Bone marrow aspirate smear.
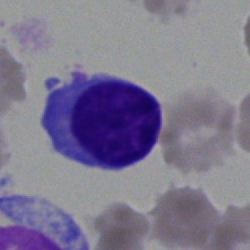

Cell at the center identified as a lymphocyte.